40× oil immersion. Bone marrow smear
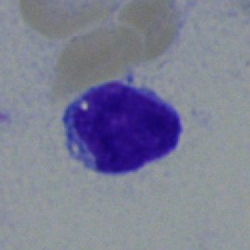
Q: Identify the cell.
A: A lymphocyte.